Bone marrow aspirate smear: 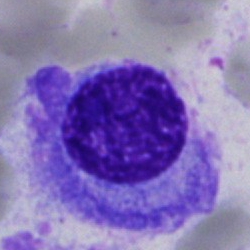Plasma cell.